Bone marrow smear: 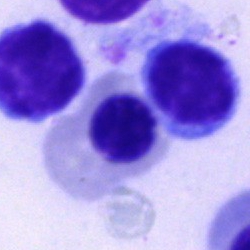
Morphological class: nucleated red cell.